Peripheral blood film:
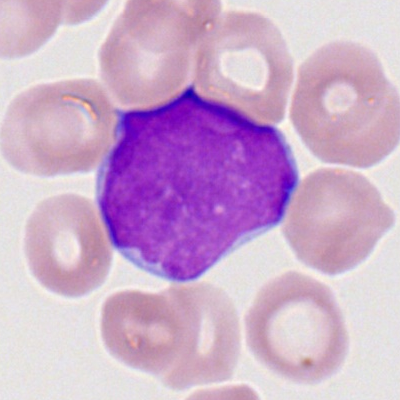 Myeloid blast.